Bone marrow smear; 250×250 px; Pappenheim-stained
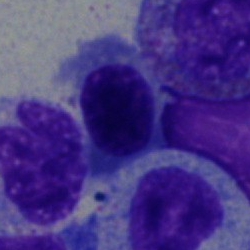Classification = normoblast.